Bone marrow smear — 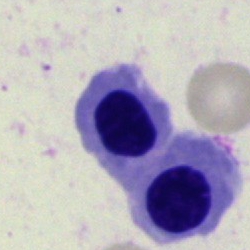Impression → nucleated red blood cell.